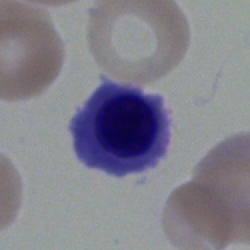 Q: Which cell type is shown here?
A: It is a normoblast.